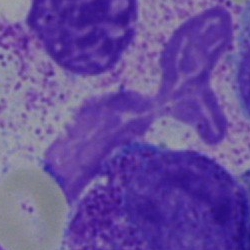 Artifact.